Single-cell crop; peripheral blood film; Romanowsky stain — 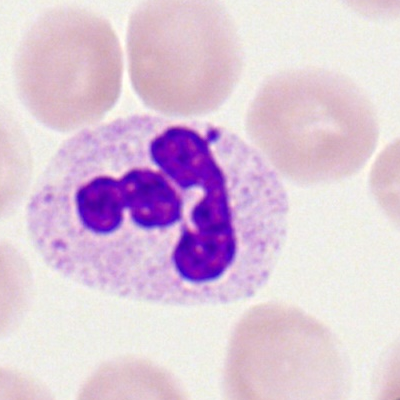 {"cell_type": "segmented neutrophil"}